Bone marrow aspirate smear. 40× objective, oil immersion
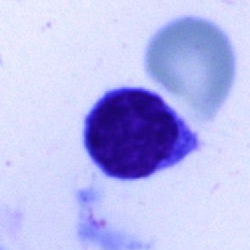Classification — lymphocyte.